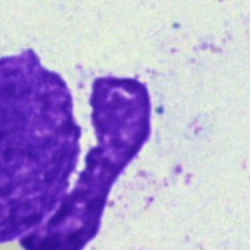
The cell type is artefact.